Peripheral blood film — 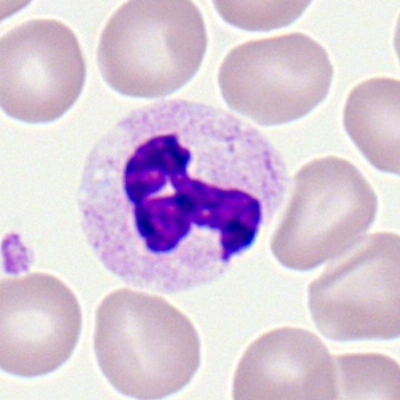
Cell at the center identified as a neutrophil (segmented).